250 by 250 pixels. Bone marrow aspirate smear. Field centered on one cell — 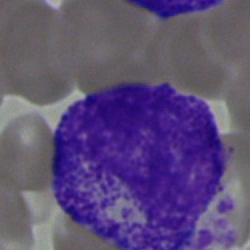

Morphological class — myelocyte.